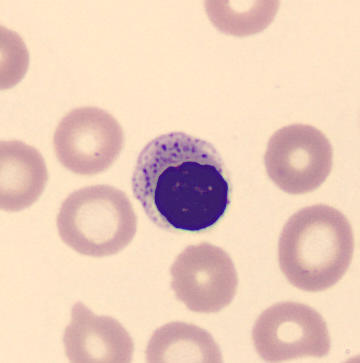
Impression — erythroblast.